Bone marrow smear: 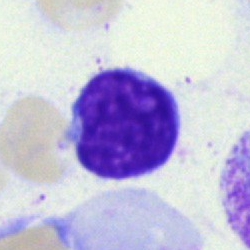 Q: What cell is this?
A: Lymphocyte.